Bone marrow aspirate smear — 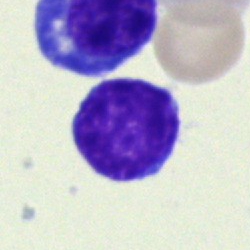 Showing a lymphocyte.